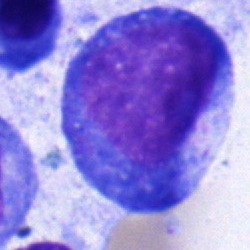

The morphological class is progranulocyte.